Bone marrow smear; 40× objective, oil immersion
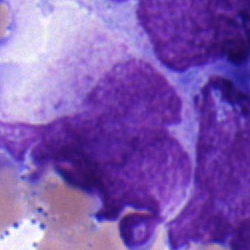

Morphology → blast.